Bone marrow aspirate smear: 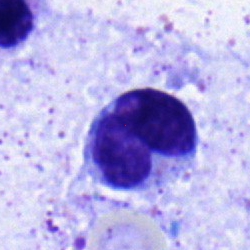
The cell type is monocyte.